Brightfield, 40× oil-immersion objective; single-cell crop; bone marrow smear:
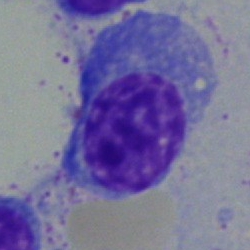

The cell type is plasmacyte.